Bone marrow aspirate smear. Brightfield, 40× oil-immersion objective. Cropped around one cell
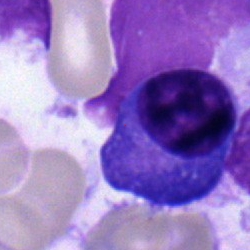Q: What is the morphological classification of this cell?
A: It is a plasmacyte.